Bone marrow smear: 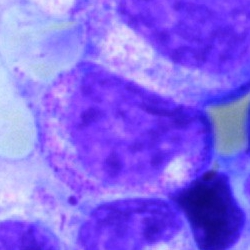
Impression — myelocyte.